Brightfield, 40× oil-immersion objective. Bone marrow aspirate smear
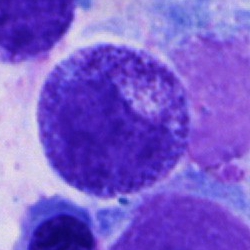

Morphology — progranulocyte.